Bone marrow aspirate smear.
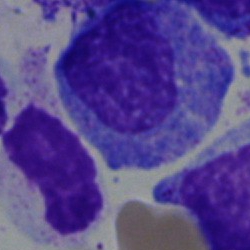 Morphological class: promyelocyte.